Bone marrow smear: 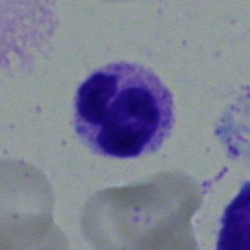Morphology consistent with a segmented neutrophil.